Bone marrow smear — 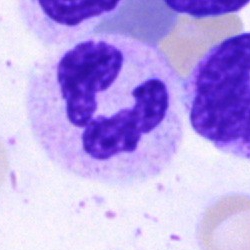Cell at the center identified as a segmented neutrophil.